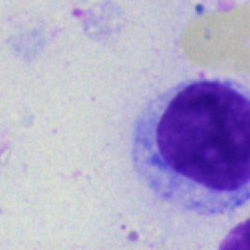
This is an artifact.